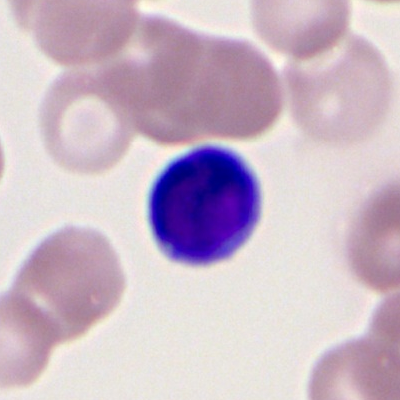
Showing a typical lymphocyte.